Image size 250×250 · 40× objective, oil immersion · bone marrow aspirate smear: 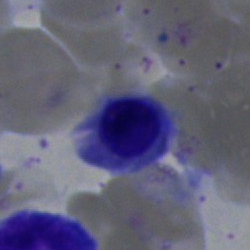Cell at the center identified as an erythroblast.